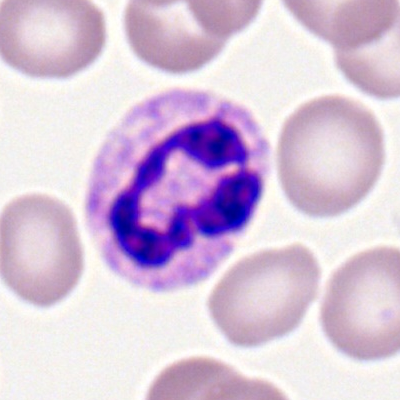Segmented neutrophil.